May-Grünwald-Giemsa/Pappenheim stain · 250 by 250 pixels · bone marrow aspirate smear:
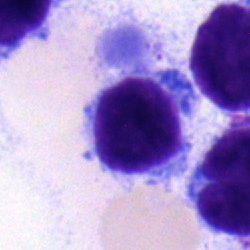This is a lymphocyte.